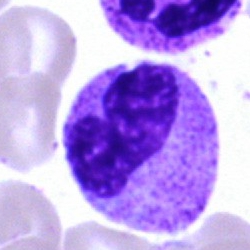
Morphology → band-form neutrophil.